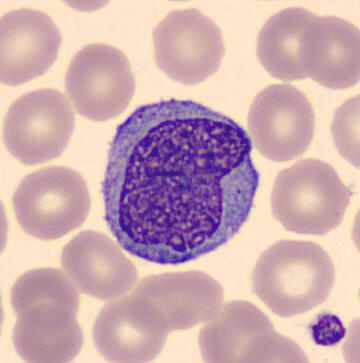
Specimen: peripheral blood film.
Cell: monocyte.
Lineage: myeloid.